Bone marrow aspirate smear · 40× oil immersion · 250×250 px.
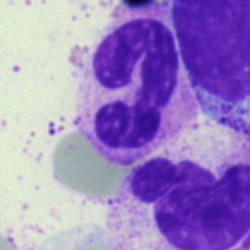
{"cell_type": "segmented neutrophil", "lineage": "myeloid"}